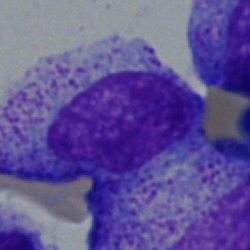
Q: What type of cell is this?
A: It is a myelocyte.